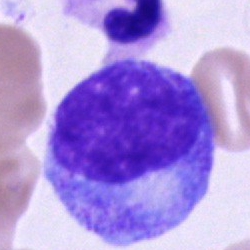
A progranulocyte on a bone marrow smear.